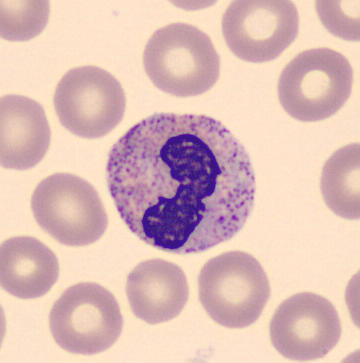

Preparation: Peripheral blood film; May Grünwald-Giemsa stain; 360 by 363 pixels.
The cell is neutrophil (segmented).